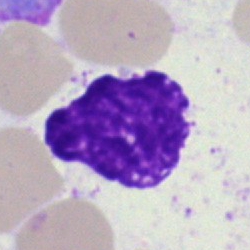 An artifact on a bone marrow smear.